Bone marrow aspirate smear · field centered on one cell · 250×250
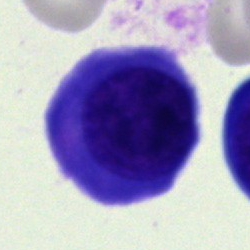
Showing a normoblast.